Bone marrow aspirate smear: 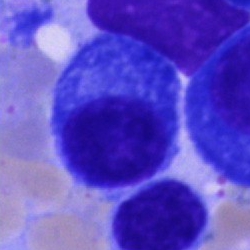
A plasmacyte.